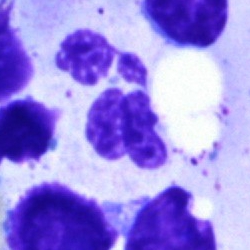

The cell shown is a polymorphonuclear neutrophil.